Bone marrow smear.
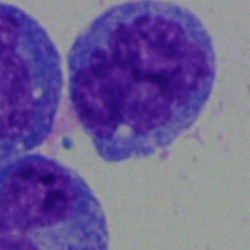

This is a monocyte.